Bone marrow aspirate smear — 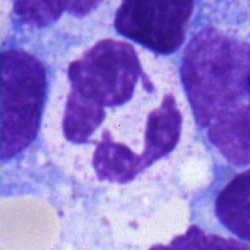The cell shown is a segmented neutrophil.